Bone marrow smear · image size 250×250.
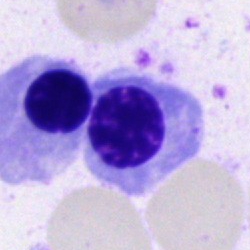

Morphology → normoblast.